Image size 250×250; bone marrow smear; brightfield microscopy, 40× oil immersion.
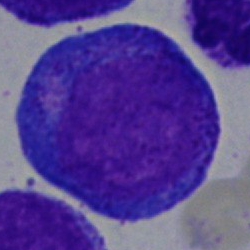

Q: What type of cell is this?
A: A progranulocyte.